Pappenheim-stained; bone marrow smear:
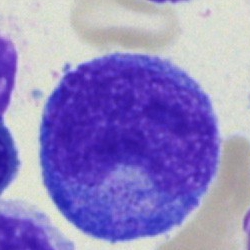

A promyelocyte.